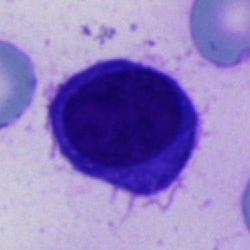An unidentifiable cell on a bone marrow smear.